Bone marrow aspirate smear.
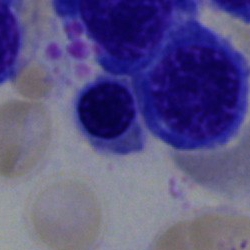{"cell_type": "erythroblast", "lineage": "erythroid"}